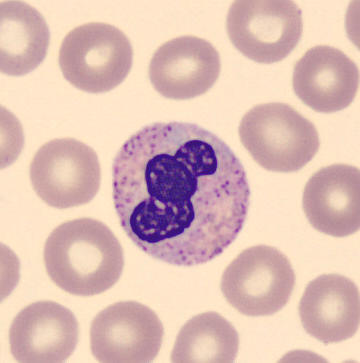Morphology consistent with a segmented neutrophil. Peripheral blood film.